Bone marrow aspirate smear — 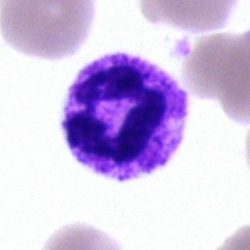 Impression — polymorphonuclear neutrophil.